Bone marrow smear:
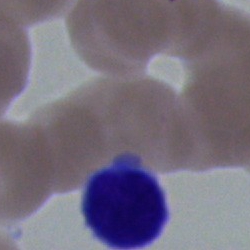

Specimen: bone marrow aspirate smear.
Cell type: lymphocyte.
Lineage: lymphoid.